Bone marrow aspirate smear.
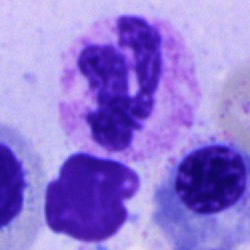

This is a polymorphonuclear neutrophil.